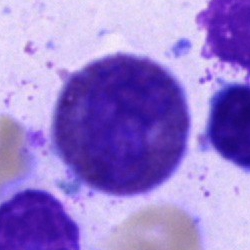

Specimen: bone marrow aspirate smear.
Cell: eosinophil.